Bone marrow aspirate smear; Pappenheim-stained; cell of interest centered in the field — 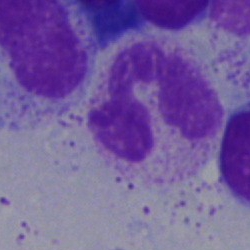
Morphology → segmented neutrophil.